Bone marrow aspirate smear; Pappenheim-stained.
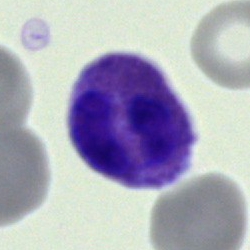
Morphology → eosinophil.